Bone marrow smear. 250×250:
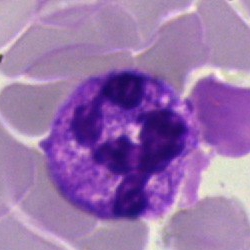 Morphology → basophilic granulocyte.